Bone marrow smear. Brightfield, 40× oil-immersion objective — 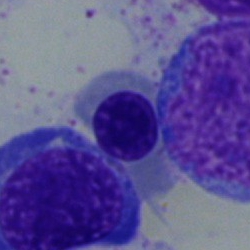 The cell shown is a normoblast.